Bone marrow smear; Pappenheim-stained; 40× objective, oil immersion — 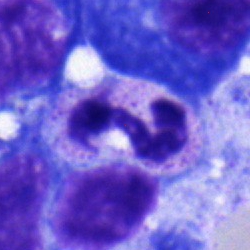 Q: What is shown here?
A: A neutrophil (segmented).